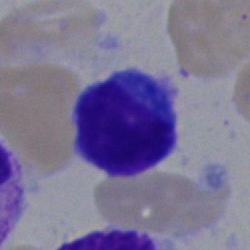 Lymphocyte.